Bone marrow aspirate smear — 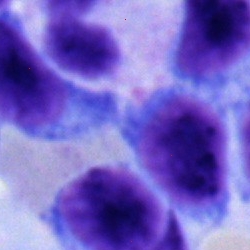 Q: Which cell type is shown here?
A: It is a polymorphonuclear neutrophil.